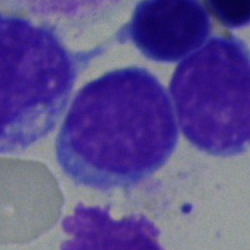
Q: What type of cell is this?
A: Lymphocyte.